Bone marrow smear; 40× objective, oil immersion; 250×250 px — 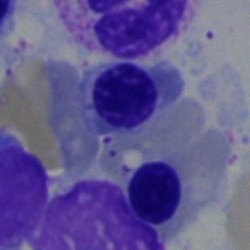

Cell: erythroblast.